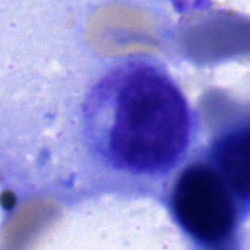Bone marrow aspirate smear, cell at the center — myelocyte.